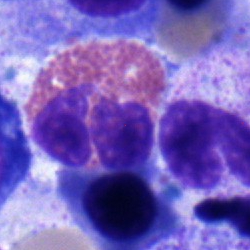An eosinophil.